MGG-stained. Cropped around one cell. Bone marrow smear: 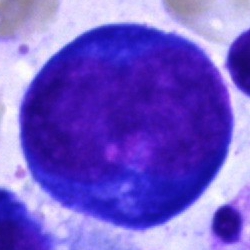

Morphology consistent with a proerythroblast.